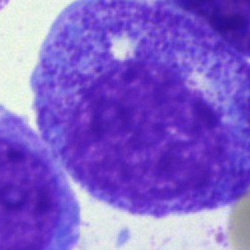
Morphological class — promyelocyte.